Bone marrow aspirate smear. Single-cell crop
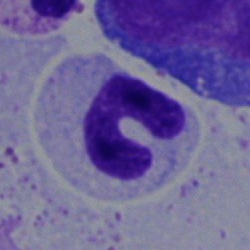
{"cell_type": "segmented neutrophil", "lineage": "myeloid"}